Bone marrow aspirate smear — 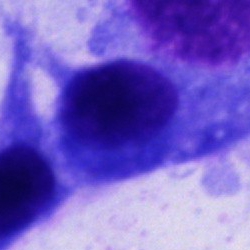
{"cell_type": "other cell"}